Brightfield microscopy, 40× oil immersion; bone marrow aspirate smear
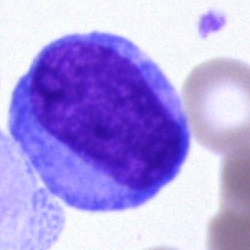

Impression → blast.